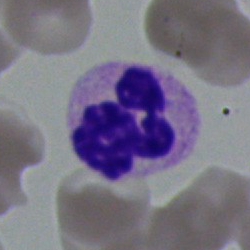 This is a neutrophil (segmented).